Bone marrow aspirate smear:
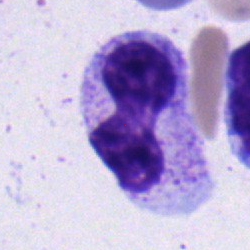
{"cell_type": "neutrophil (band)", "lineage": "myeloid"}